Bone marrow aspirate smear; 40× objective, oil immersion
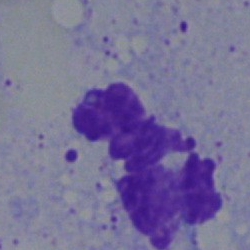An artefact.